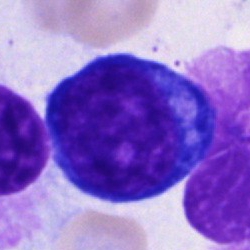
Classification = proerythroblast.